Bone marrow smear: 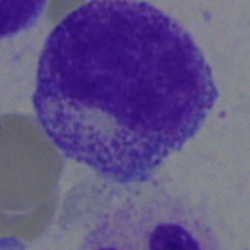 Q: Which cell type is shown here?
A: It is a myelocyte.